Bone marrow smear
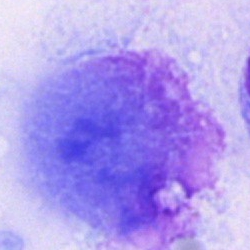 Cell at the center identified as an artifact.